Bone marrow smear; MGG-stained: 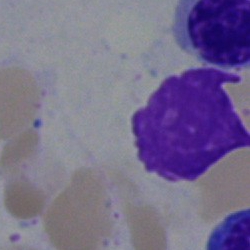

This is an artifact.